Bone marrow smear. Field centered on one cell. Pappenheim-stained
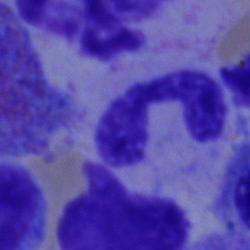Specimen: bone marrow smear.
Classification: polymorphonuclear neutrophil.